250×250 px · single-cell crop · bone marrow aspirate smear — 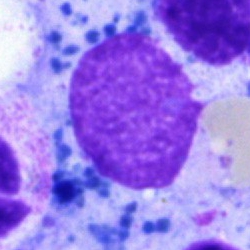Cell type = artefact.